Bone marrow smear
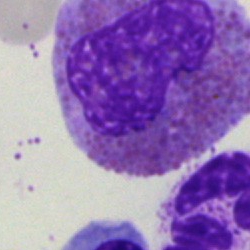
An eosinophilic granulocyte.